Bone marrow aspirate smear · 40× objective, oil immersion.
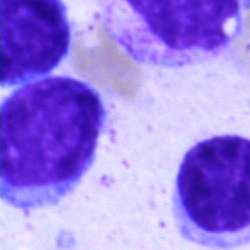

Specimen: bone marrow smear.
Cell type: lymphocyte.
Lineage: lymphoid.